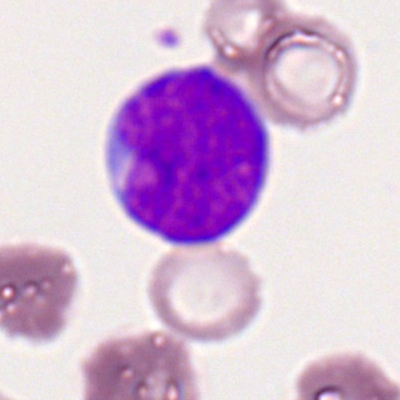

Q: What type of cell is this?
A: Myeloblast.